Bone marrow aspirate smear — 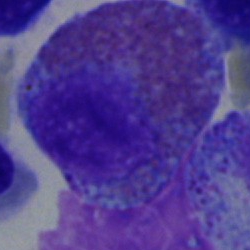

Specimen: bone marrow aspirate smear.
Cell: eosinophil.